Bone marrow smear:
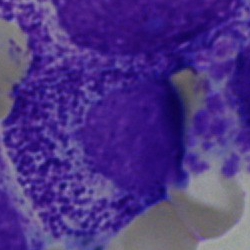 Q: What is the morphological classification of this cell?
A: This is a myelocyte.